Peripheral blood film: 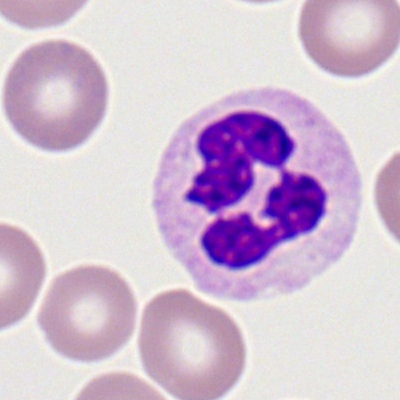 Impression → segmented neutrophil.